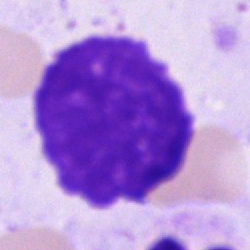
Q: What is shown here?
A: Artifact.